Peripheral blood smear: 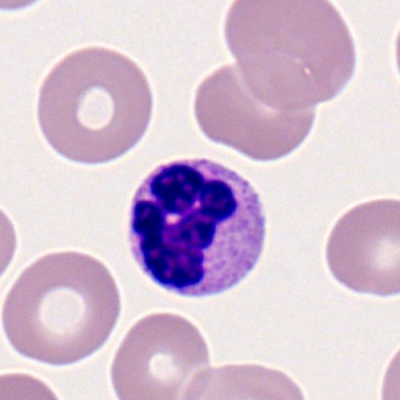

A neutrophil (segmented).